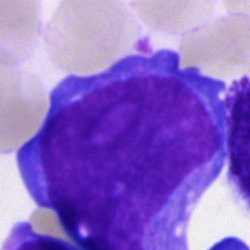

{"cell_type": "blast"}